May-Grünwald-Giemsa/Pappenheim stain. Bone marrow aspirate smear — 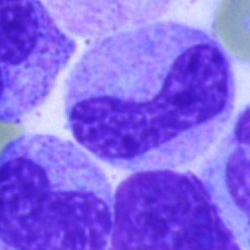A neutrophil (band).